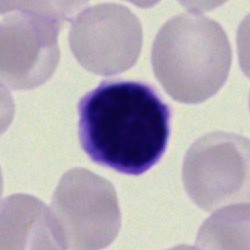The morphological class is lymphocyte.